Bone marrow aspirate smear — 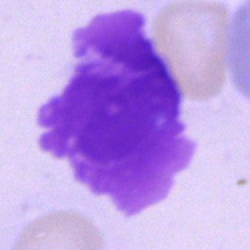 Cell type — artifact.